Bone marrow smear
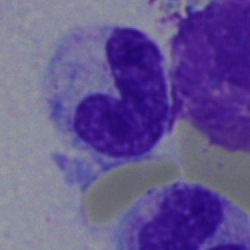

Q: What is the morphological classification of this cell?
A: This is a band neutrophil.